Cell of interest centered in the field. Bone marrow aspirate smear: 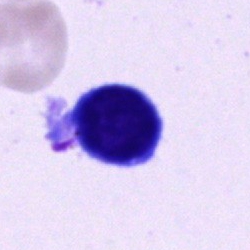Q: What is the morphological classification of this cell?
A: It is a lymphocyte.